Bone marrow smear
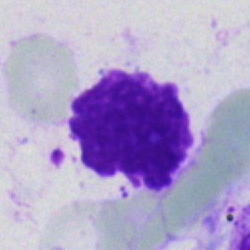 The cell is artifact.